Bone marrow smear
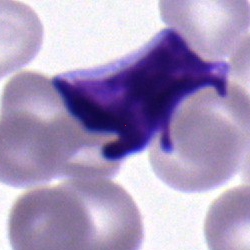

Q: What type of cell is this?
A: Lymphocyte.